Peripheral blood film · image size 400×400:
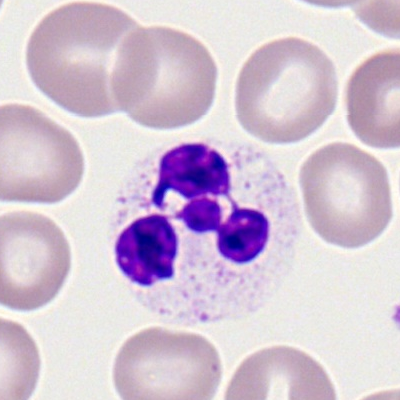Classification: polymorphonuclear neutrophil.